Bone marrow smear.
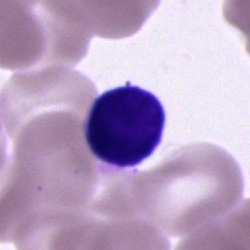
Classification — lymphocyte.